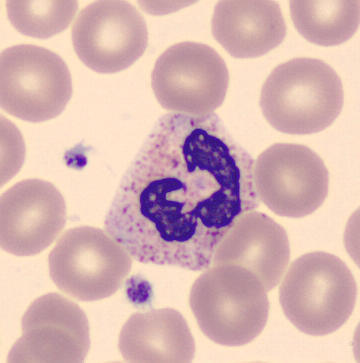

Q: What type of cell is this?
A: Polymorphonuclear neutrophil.